Bone marrow aspirate smear.
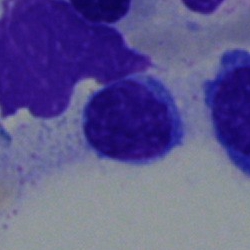

Lymphocyte.